Bone marrow smear:
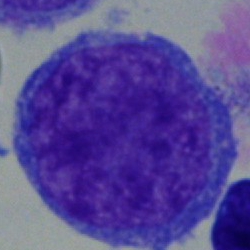
Specimen: bone marrow aspirate smear.
Cell type: blast.